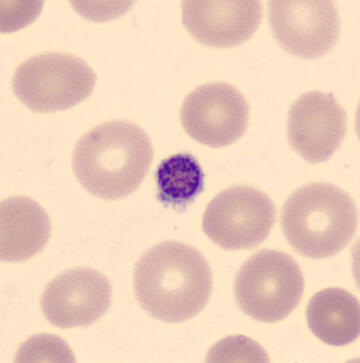
Image: Peripheral blood film. {"cell_type": "thrombocyte"}